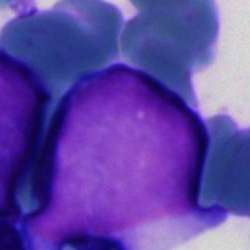

Classification: blast cell.